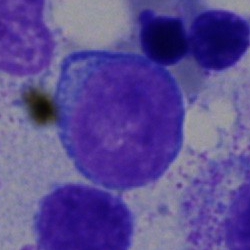

Cell at the center identified as a lymphocyte.